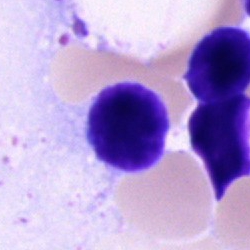The cell shown is a lymphocyte.